Bone marrow smear; single-cell crop
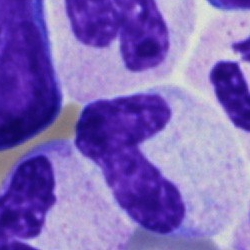 Cell = band neutrophil.